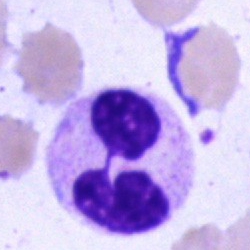
Q: What type of cell is this?
A: This is a neutrophil (segmented).